Bone marrow smear; MGG-stained:
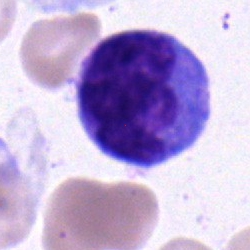
Cell: monocyte.